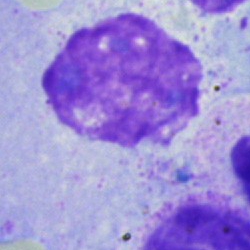Single-cell crop from a bone marrow smear: artifact.